250×250 · bone marrow smear
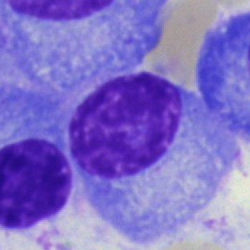Q: What is the morphological classification of this cell?
A: A plasmacyte.